Bone marrow smear. May-Grünwald-Giemsa stain
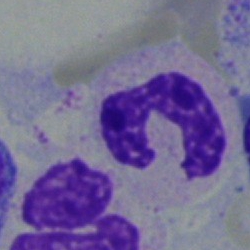
The cell type is polymorphonuclear neutrophil.